Bone marrow smear.
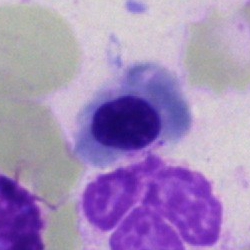Cell type: erythroblast.